May-Grünwald-Giemsa stain · bone marrow smear · 250×250 — 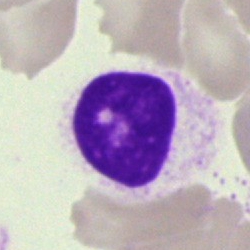 Artifact.